Bone marrow smear.
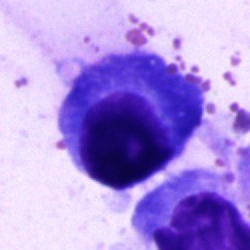
Cell — plasmacyte.